Bone marrow smear: 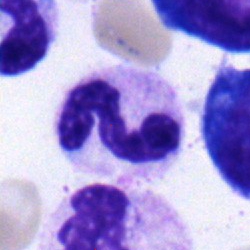Morphology consistent with a polymorphonuclear neutrophil.